Bone marrow smear. Image size 250×250. Pappenheim-stained — 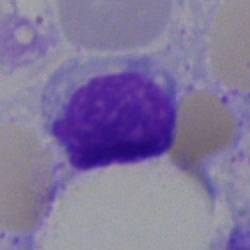

Q: What is the morphological classification of this cell?
A: A lymphocyte.